Brightfield microscopy, 40× oil immersion; bone marrow smear: 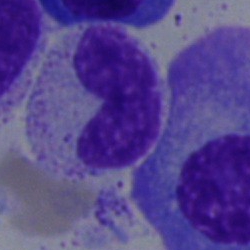 Cell: band neutrophil.